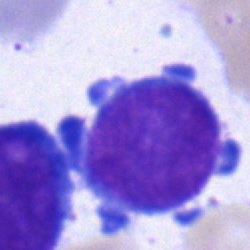 A blast cell.